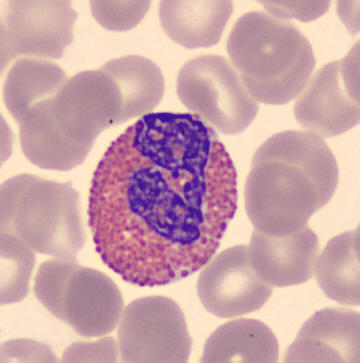
This is an eosinophilic granulocyte.